Bone marrow smear; 250×250; May-Grünwald-Giemsa/Pappenheim stain — 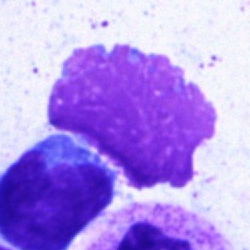{"cell_type": "artifact"}